Bone marrow aspirate smear: 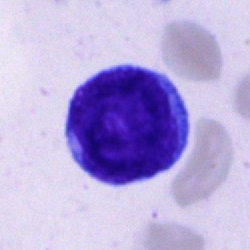 Classification — unidentifiable cell.